Peripheral blood film
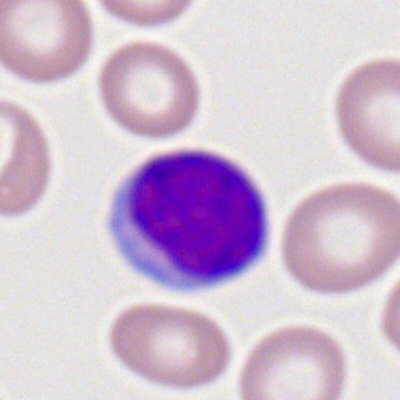 Lymphocyte.